Bone marrow aspirate smear · 250 by 250 pixels · 40× objective, oil immersion
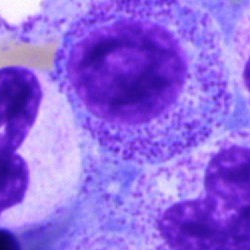 Classification — myelocyte.